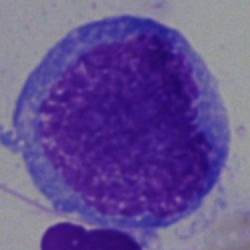
Specimen: bone marrow smear.
Cell type: proerythroblast.
Lineage: erythroid.